Bone marrow aspirate smear; Pappenheim-stained; 250×250 — 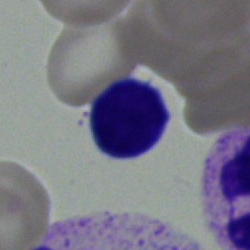

Cell type — lymphocyte.